Bone marrow aspirate smear.
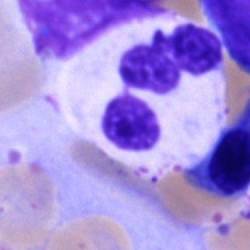Classification = segmented neutrophil.